Bone marrow smear; May-Grünwald-Giemsa/Pappenheim stain
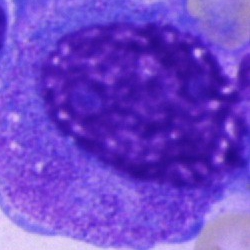 Cell — promyelocyte.